Bone marrow aspirate smear; 250 by 250 pixels; cell of interest centered in the field.
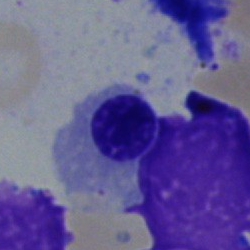
Morphology — normoblast.